Bone marrow smear; MGG-stained; brightfield microscopy, 40× oil immersion.
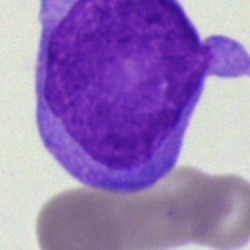 Classification = blast.